Bone marrow aspirate smear:
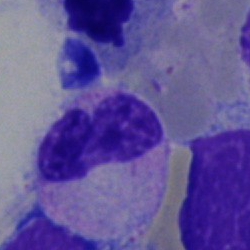

The cell shown is a band-form neutrophil.